40× objective, oil immersion · bone marrow aspirate smear: 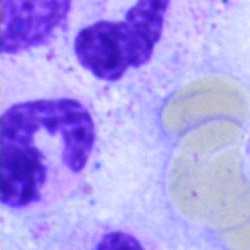
{"cell_type": "polymorphonuclear neutrophil", "lineage": "myeloid"}